Bone marrow smear:
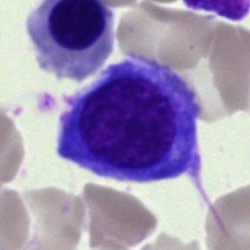Cell type = normoblast.